Bone marrow aspirate smear — 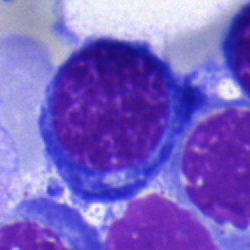Normoblast.